Bone marrow smear — 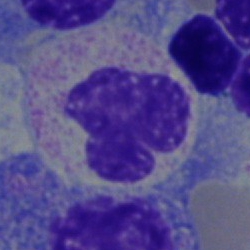
Q: Which cell type is shown here?
A: Polymorphonuclear neutrophil.